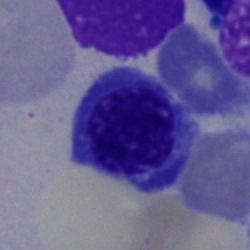Q: What is shown here?
A: This is a nucleated red blood cell.